Peripheral blood smear:
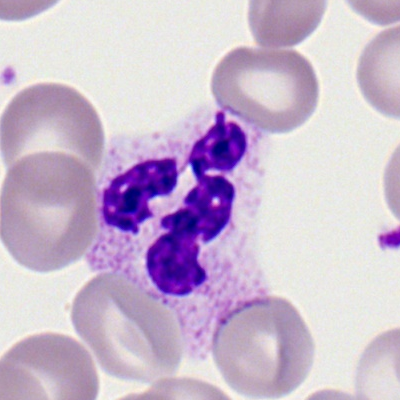

Morphology consistent with a polymorphonuclear neutrophil.